Bone marrow aspirate smear — 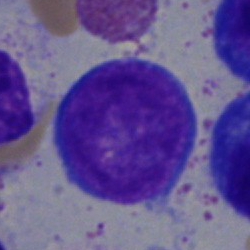Morphological class — blast.